250×250 px. Bone marrow smear — 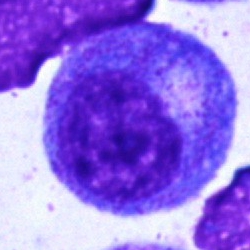Cell type: progranulocyte.